MGG-stained; bone marrow smear; 250 by 250 pixels
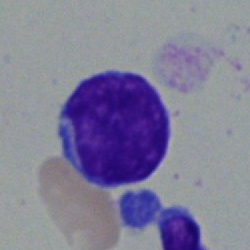
Morphological class: lymphocyte.